Pappenheim-stained. Field centered on one cell. Bone marrow aspirate smear:
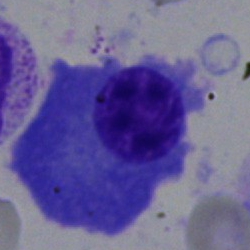

Impression — plasmacyte.